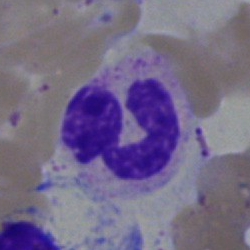 {"cell_type": "segmented neutrophil", "lineage": "myeloid"}